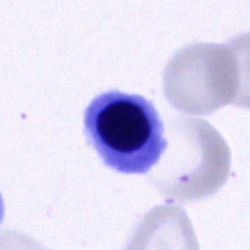Classification — normoblast.